Bone marrow smear; 40× objective, oil immersion; single-cell crop: 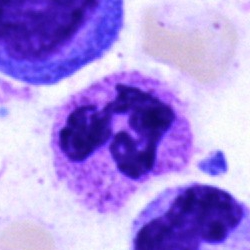
Cell at the center identified as a polymorphonuclear neutrophil.